Peripheral blood smear.
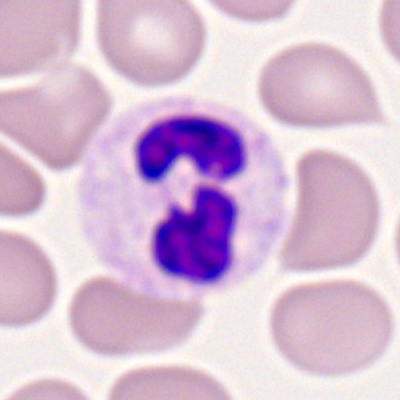

Segmented neutrophil.